Bone marrow aspirate smear · cell of interest centered in the field:
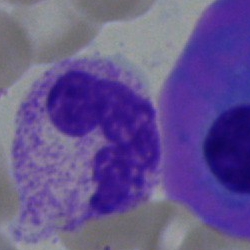
Showing a segmented neutrophil.